Bone marrow smear: 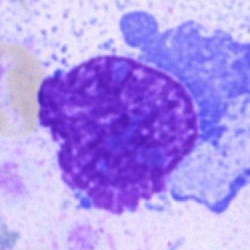Cell type: plasmacyte.